250×250 px · bone marrow smear · brightfield microscopy, 40× oil immersion:
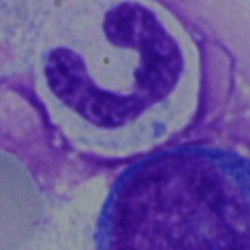 Cell at the center identified as a neutrophil (band).